Pappenheim-stained · bone marrow smear · 250 by 250 pixels — 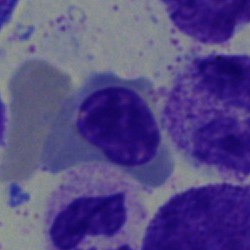A nucleated red blood cell.